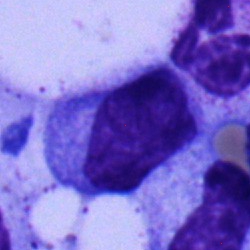

Q: What type of cell is this?
A: This is a lymphocyte.